Peripheral blood film:
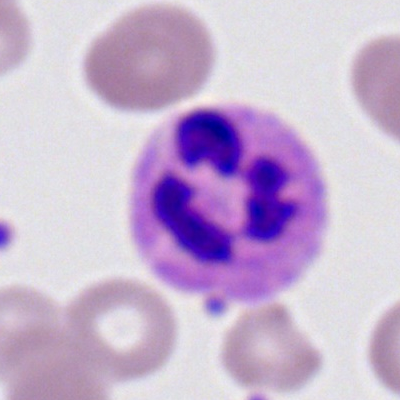This is a neutrophil (segmented).